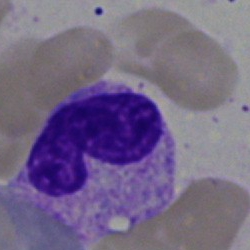

Q: Which cell type is shown here?
A: It is a band neutrophil.